Bone marrow smear.
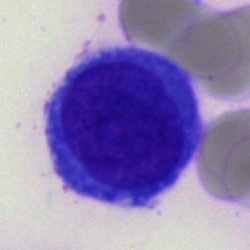
Q: What is shown here?
A: A blast.